Cropped around one cell; bone marrow smear; brightfield, 40× oil-immersion objective — 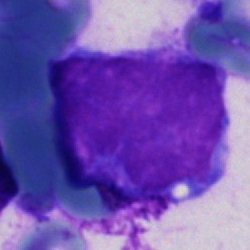The morphological class is blast.